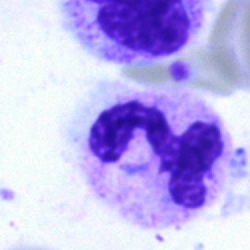Q: What type of cell is this?
A: Neutrophil (segmented).